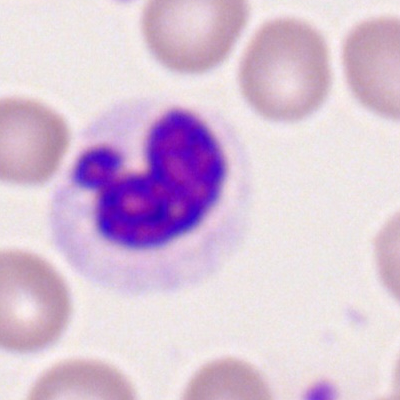
Neutrophil (segmented).